Bone marrow smear: 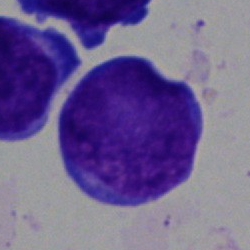
Q: What type of cell is this?
A: Blast.